Peripheral blood smear: 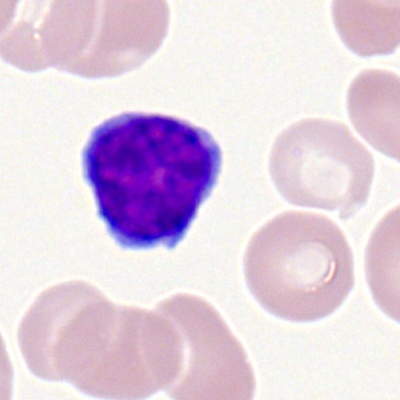Classification = lymphocyte.